Brightfield microscopy, 40× oil immersion; bone marrow aspirate smear:
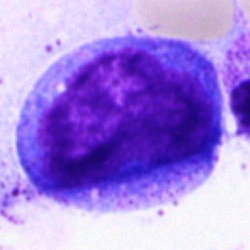

Progranulocyte.